Bone marrow smear: 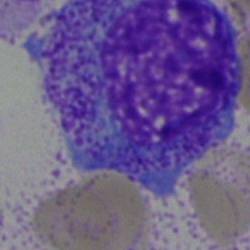Specimen: bone marrow smear.
Classification: progranulocyte.